Bone marrow smear · field centered on one cell — 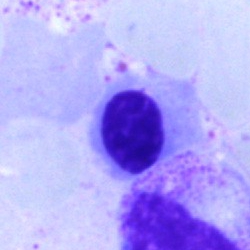 Showing an erythroblast.